Bone marrow aspirate smear.
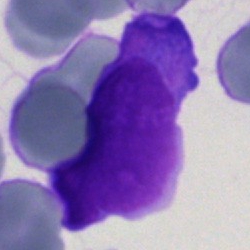
A blast cell.